Bone marrow aspirate smear:
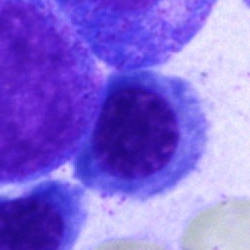Specimen: bone marrow smear.
Cell: nucleated red cell.
Lineage: erythroid.